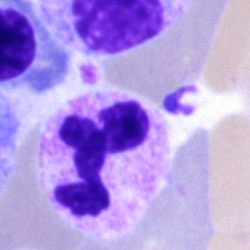Impression → segmented neutrophil.